MGG-stained · image size 250×250 · bone marrow smear:
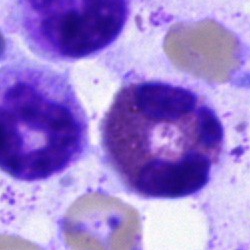

Cell type = eosinophil.